Brightfield, 40× oil-immersion objective. Field centered on one cell. Bone marrow smear — 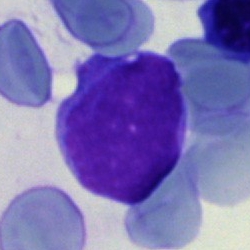Q: What is shown here?
A: Blast.